Bone marrow smear
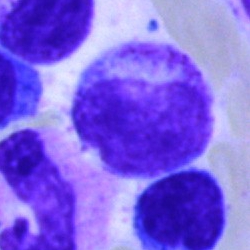
Specimen: bone marrow aspirate smear.
Morphological class: myelocyte.